Bone marrow smear:
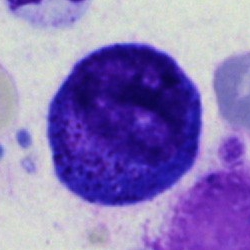

Impression → promyelocyte.